250×250; bone marrow smear
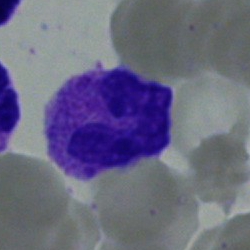 Q: Which cell type is shown here?
A: This is a band neutrophil.